Peripheral blood smear; field centered on one cell — 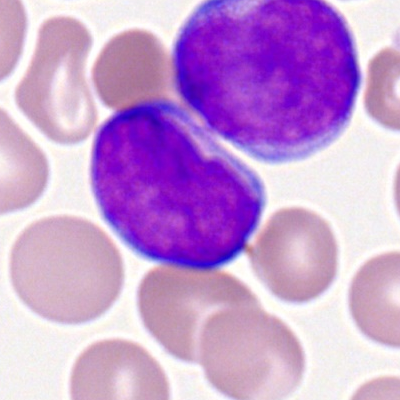
Myeloblast.